Field centered on one cell; bone marrow aspirate smear
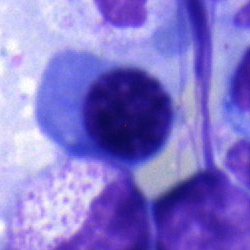Morphology consistent with a plasma cell.